Pappenheim-stained; bone marrow aspirate smear:
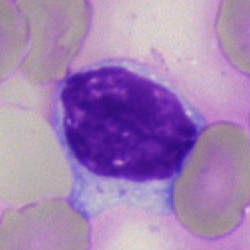A lymphocyte.